Bone marrow smear.
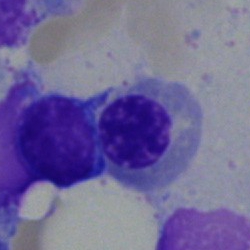
Q: What type of cell is this?
A: A normoblast.